Bone marrow aspirate smear · single-cell crop.
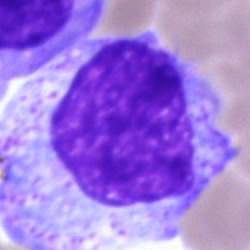This is an artifact.